Bone marrow aspirate smear
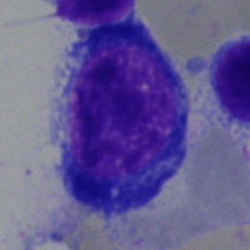
Q: Which cell type is shown here?
A: A nucleated red blood cell.